Bone marrow smear; cell of interest centered in the field — 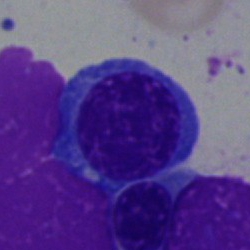
Cell type = erythroblast.